Bone marrow aspirate smear · 40× objective, oil immersion.
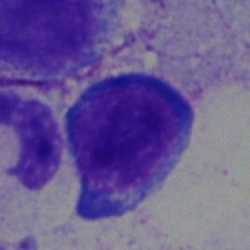
The cell shown is a proerythroblast.